Peripheral blood film. Single-cell crop. 100× oil immersion, 14.14 px/µm
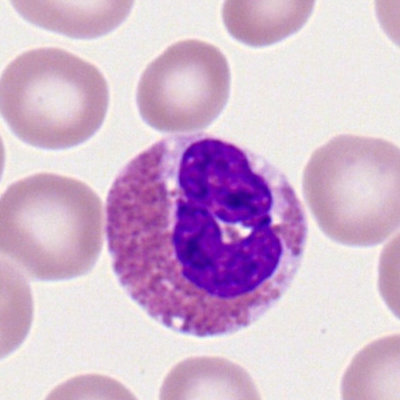

Q: What is shown here?
A: Eosinophilic granulocyte.